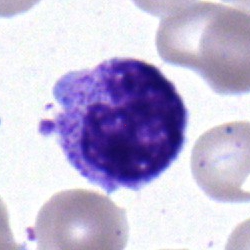 {"cell_type": "band neutrophil"}